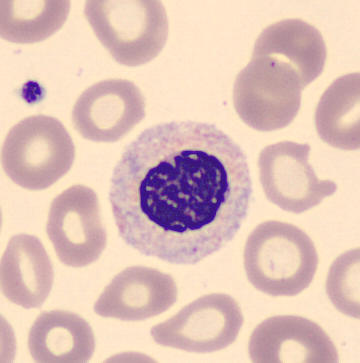 Morphological class = myelocyte.